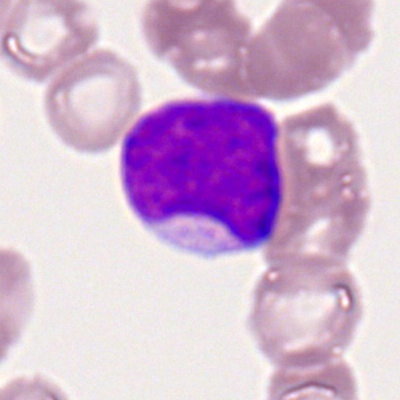 Cell — myeloblast.